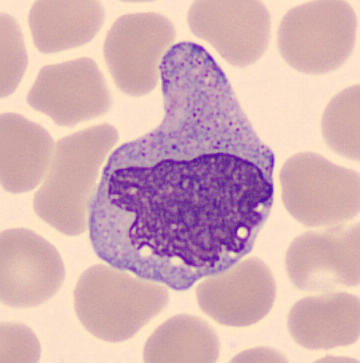

Classification — monocyte.
Image: Peripheral blood film.